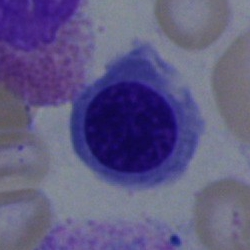 Nucleated red blood cell.